Bone marrow aspirate smear: 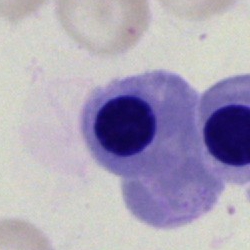

Cell type: nucleated red cell.